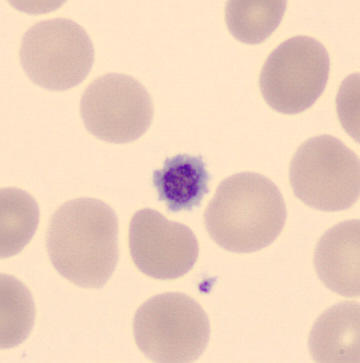

Q: What is shown here?
A: Thrombocyte.
Peripheral blood film.